Bone marrow aspirate smear.
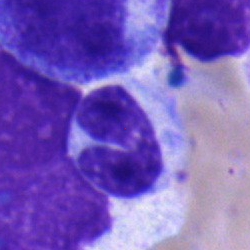The cell shown is a band-form neutrophil.